Bone marrow aspirate smear — 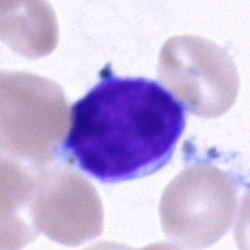 The cell shown is a lymphocyte.